Bone marrow aspirate smear.
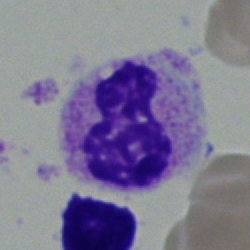 The cell shown is a segmented neutrophil.